Bone marrow aspirate smear
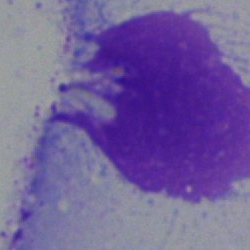 Cell at the center identified as an artifact.